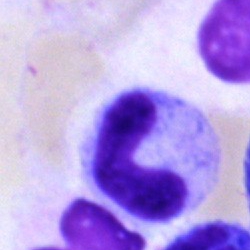

The morphological class is neutrophil (band).